Bone marrow aspirate smear · brightfield, 40× oil-immersion objective: 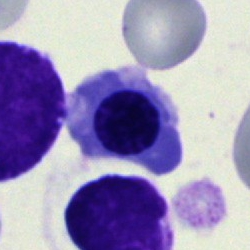

Classification = normoblast.